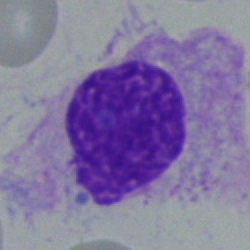
Showing an artefact.